Image size 250×250 · bone marrow aspirate smear:
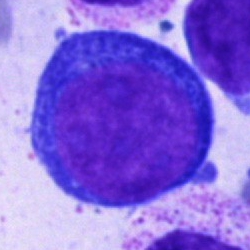 Morphology consistent with a pronormoblast.